Peripheral blood film; cell of interest centered in the field.
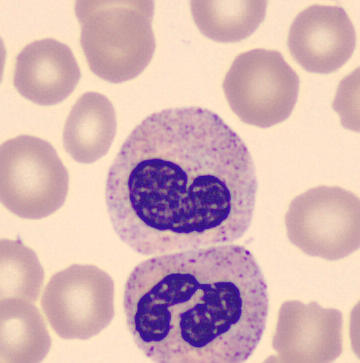Band-form neutrophil.